40× objective, oil immersion · bone marrow aspirate smear · May-Grünwald-Giemsa stain — 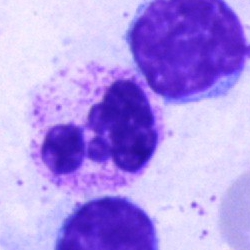

Morphological class: segmented neutrophil.